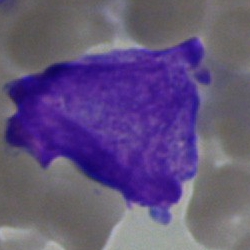

Q: Identify the cell.
A: Blast cell.